Bone marrow aspirate smear.
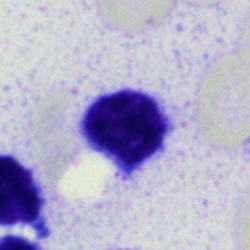 Classification — lymphocyte.